Bone marrow smear.
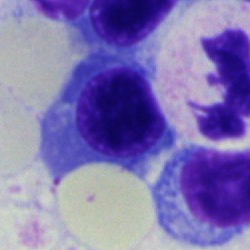 Morphological class — normoblast.